Bone marrow aspirate smear; 250×250 — 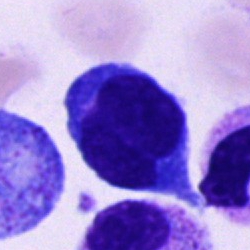Cell: unidentifiable cell.